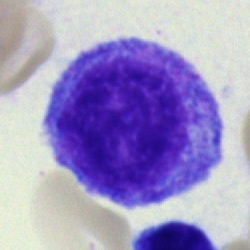

Morphological class = blast.